Bone marrow aspirate smear · MGG-stained — 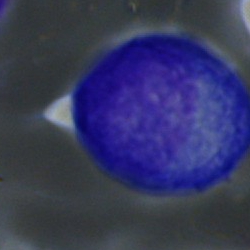Specimen: bone marrow aspirate smear.
Cell: plasma cell.
Lineage: lymphoid.